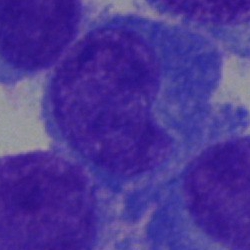
Cell at the center identified as a plasmacyte.